Bone marrow smear
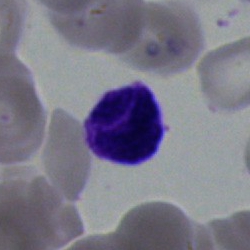 Morphology consistent with a neutrophil (segmented).